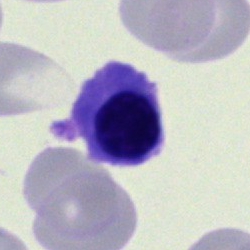 Specimen: bone marrow smear.
Classification: normoblast.